Bone marrow smear · 250×250 px — 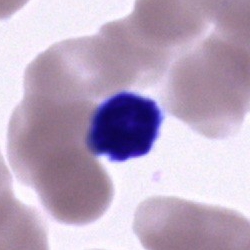
This is an unidentifiable cell.